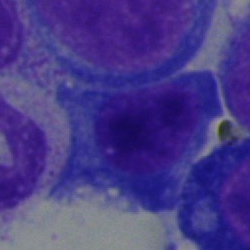Impression — pronormoblast.